Bone marrow aspirate smear: 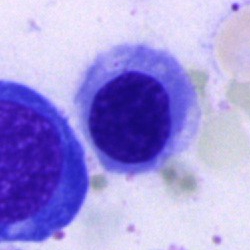

Q: What is shown here?
A: This is a normoblast.